Bone marrow smear.
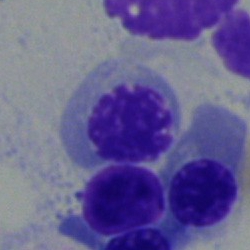

Cell = nucleated red cell.